Bone marrow smear. 250×250 px.
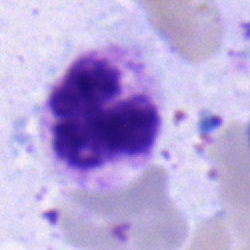 Q: What is shown here?
A: This is a segmented neutrophil.